Bone marrow smear.
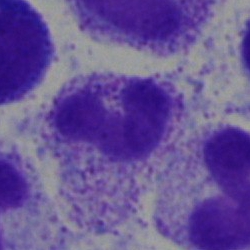
{"cell_type": "polymorphonuclear neutrophil", "lineage": "myeloid"}